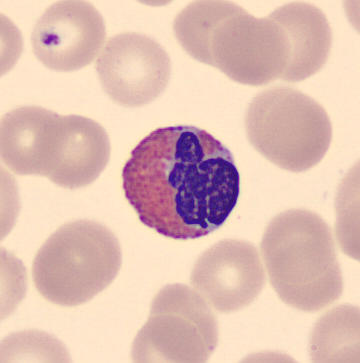Specimen: peripheral blood smear.
Morphological class: eosinophilic granulocyte.
Lineage: myeloid.

Acquisition: Cropped around one cell.